Bone marrow aspirate smear — 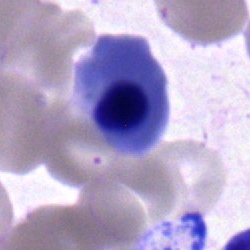The classification is normoblast.